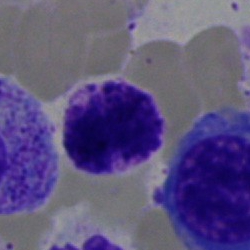

The classification is basophilic granulocyte.